Bone marrow smear.
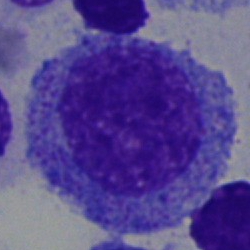 Impression → progranulocyte.